Bone marrow smear: 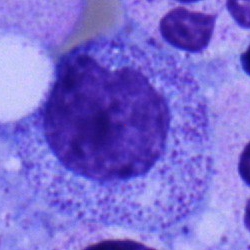Cell at the center identified as a myelocyte.